Bone marrow aspirate smear — 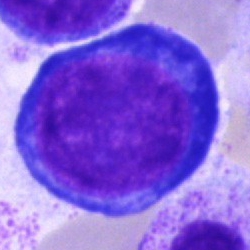 Q: What type of cell is this?
A: This is a proerythroblast.